Single-cell crop; peripheral blood film; Romanowsky-stained
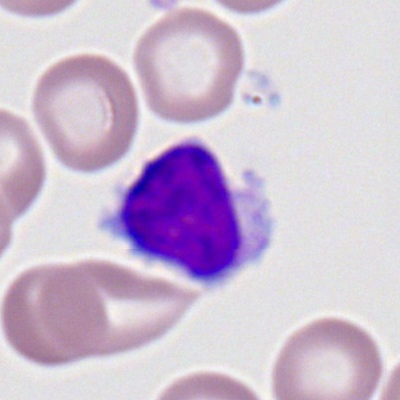
Q: Identify the cell.
A: A lymphocyte.